Pappenheim-stained; bone marrow aspirate smear; 250×250
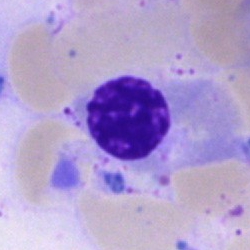 The cell type is nucleated red blood cell.